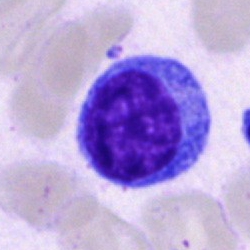 Bone marrow aspirate smear, cell at the center — lymphocyte.